Bone marrow smear
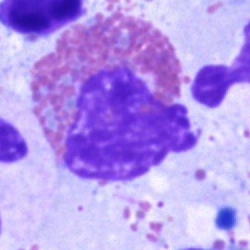
Showing an eosinophil.